Bone marrow aspirate smear
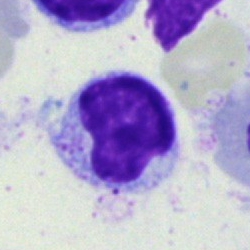 Morphology → lymphocyte.